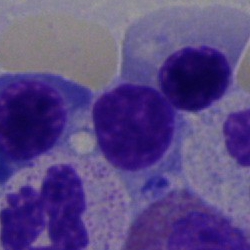
Morphological class — lymphocyte.